Bone marrow smear · 250 by 250 pixels · MGG-stained.
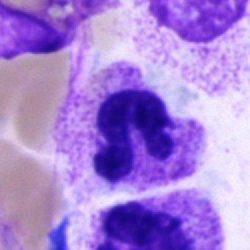

Q: What is shown here?
A: A polymorphonuclear neutrophil.